Bone marrow smear: 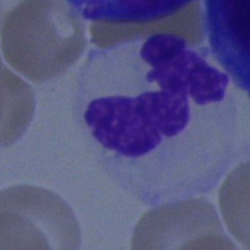Impression → polymorphonuclear neutrophil.